Pappenheim-stained · bone marrow smear — 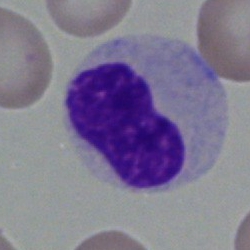

Cell at the center identified as a band neutrophil.